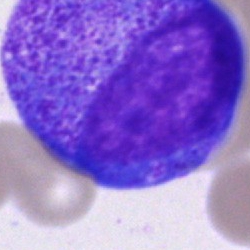Classification — progranulocyte.